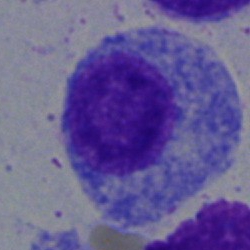
Cell: myelocyte.